40× oil immersion · field centered on one cell · bone marrow aspirate smear — 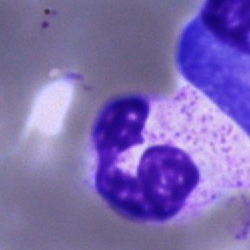
Q: What type of cell is this?
A: This is a segmented neutrophil.